Bone marrow smear. Cropped around one cell:
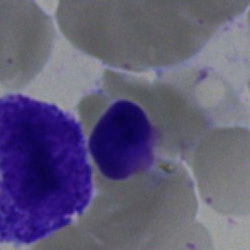 Showing an artefact.